Bone marrow smear — 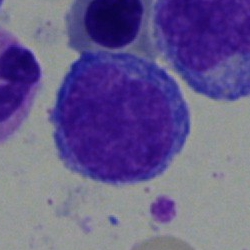

Morphology consistent with a blast cell.